250×250 · bone marrow aspirate smear
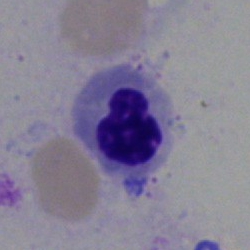
A nucleated red cell.